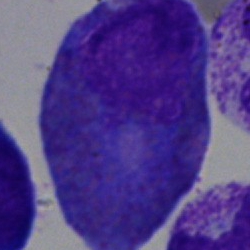
Specimen: bone marrow smear.
Cell: unidentifiable cell.